Bone marrow smear · 250 by 250 pixels:
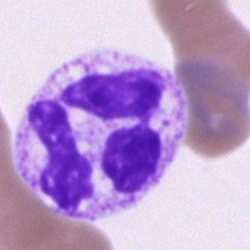Cell = neutrophil (segmented).